Bone marrow smear · field centered on one cell: 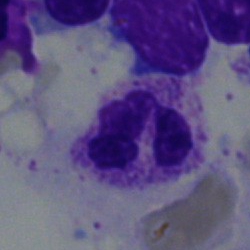 Q: What is shown here?
A: Segmented neutrophil.